Bone marrow aspirate smear
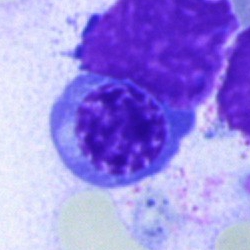Q: What type of cell is this?
A: It is an erythroblast.